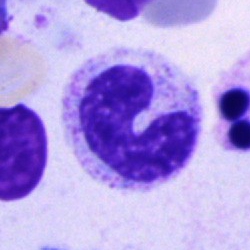

Q: Identify the cell.
A: It is a band-form neutrophil.